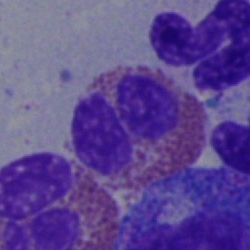
Impression → eosinophilic granulocyte.